May-Grünwald-Giemsa stain; 250 by 250 pixels; bone marrow smear.
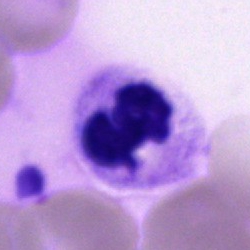
Q: What is the morphological classification of this cell?
A: A segmented neutrophil.